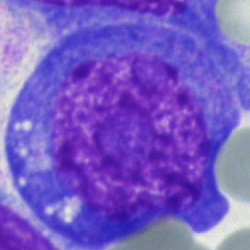 Specimen: bone marrow aspirate smear.
Morphological class: blast.